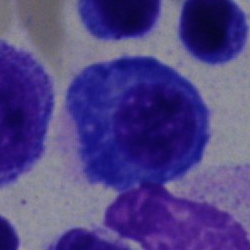 Bone marrow aspirate smear, cell at the center — plasma cell.